Pappenheim-stained · brightfield, 40× oil-immersion objective · bone marrow smear
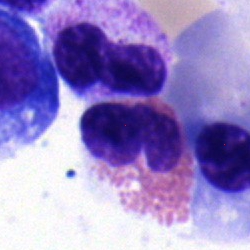
Q: What is shown here?
A: An eosinophil.